Bone marrow aspirate smear. MGG-stained — 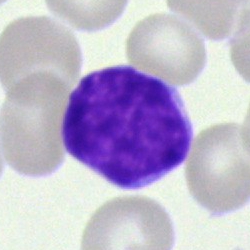

Blast cell.